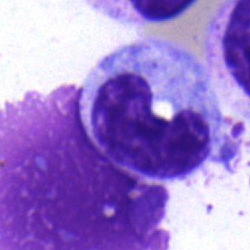

Morphology consistent with a band neutrophil.